Bone marrow smear:
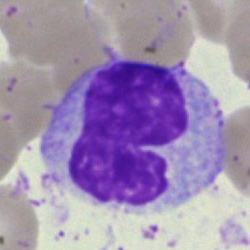

Morphology consistent with a monocyte.